250×250 px · bone marrow aspirate smear
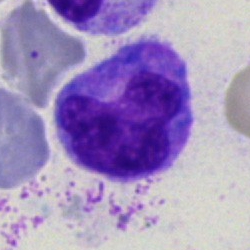Cell at the center identified as a monocyte.